Brightfield, 40× oil-immersion objective; bone marrow smear — 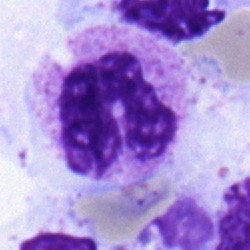
The cell shown is a polymorphonuclear neutrophil.